40× objective, oil immersion; bone marrow smear; 250 by 250 pixels.
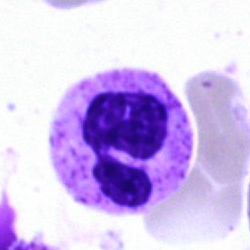 The cell shown is a neutrophil (segmented).